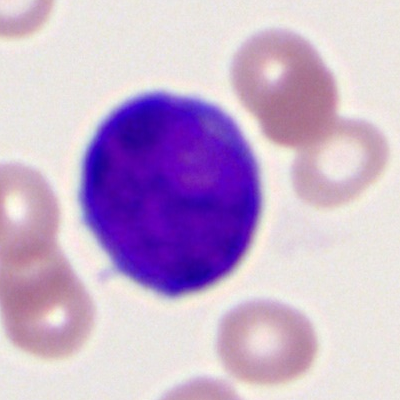 Cell type — myeloid blast.